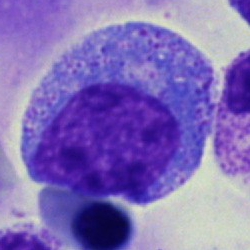 Specimen: bone marrow aspirate smear.
Cell type: progranulocyte.
Lineage: myeloid.